Bone marrow smear.
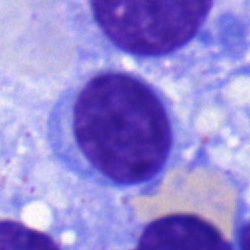
The cell shown is a lymphocyte.